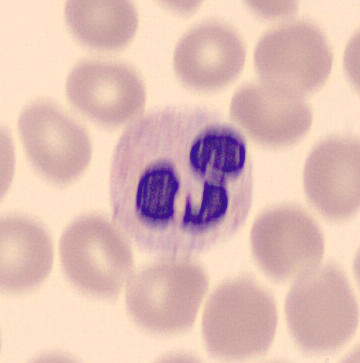Acquisition: Peripheral blood smear.

Identified as a segmented neutrophil.